Cell of interest centered in the field · peripheral blood film:
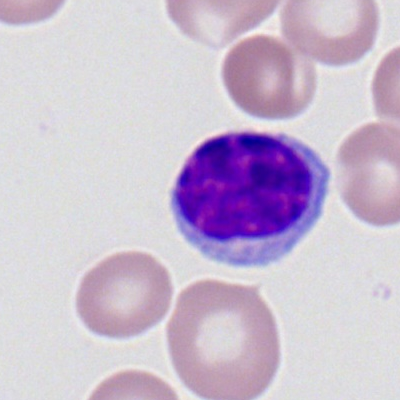
The morphological class is typical lymphocyte.